Peripheral blood smear:
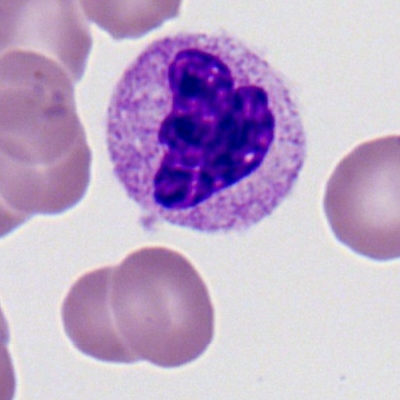

Cell: neutrophil (segmented).